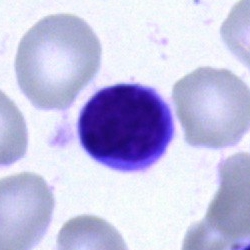 Cell type: lymphocyte.